Bone marrow aspirate smear — 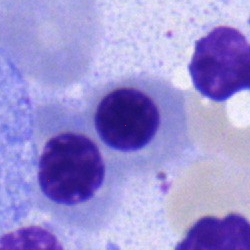 The cell type is erythroblast.